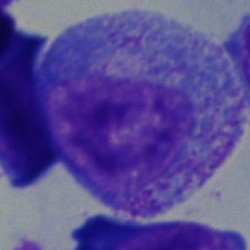Bone marrow smear showing a progranulocyte.